Bone marrow aspirate smear:
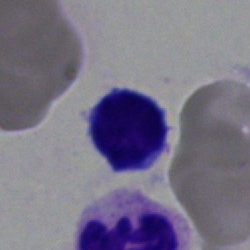

A lymphocyte.